Bone marrow smear: 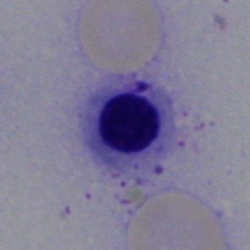
Classification — nucleated red blood cell.